Bone marrow smear.
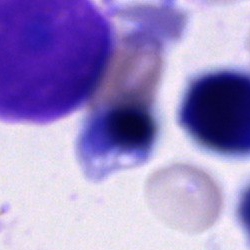
Morphology consistent with an unidentifiable cell.